Bone marrow aspirate smear: 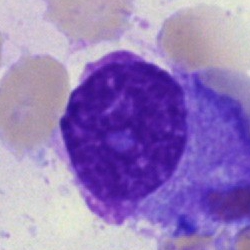
This is an artifact.